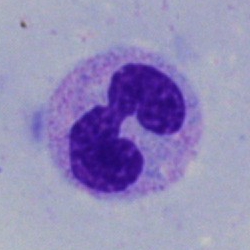
Q: Which cell type is shown here?
A: A polymorphonuclear neutrophil.